Peripheral blood smear:
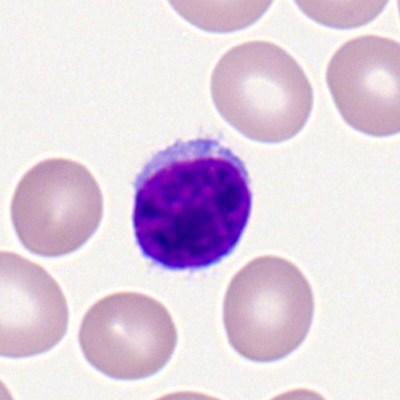 The morphological class is lymphocyte.